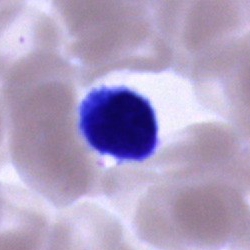

Classification = unidentifiable cell.